Bone marrow smear:
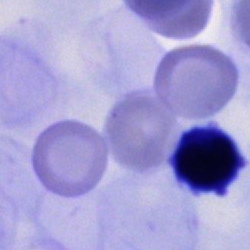

Cell type — unidentifiable cell.